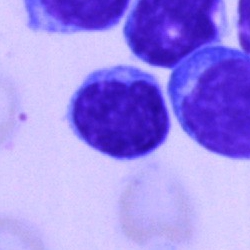
A lymphocyte.